Bone marrow aspirate smear · May-Grünwald-Giemsa stain — 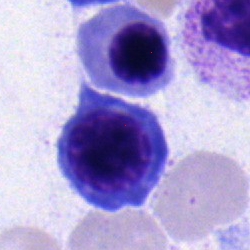

Cell at the center identified as a normoblast.